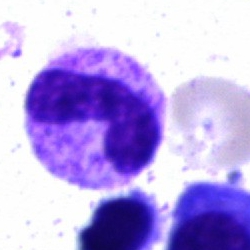
Neutrophil (band).